Peripheral blood film
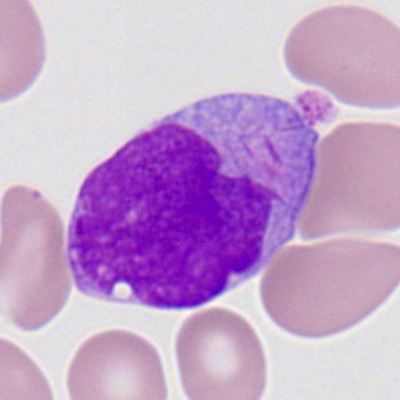{"cell_type": "myeloid blast"}